MGG-stained; field centered on one cell; bone marrow aspirate smear: 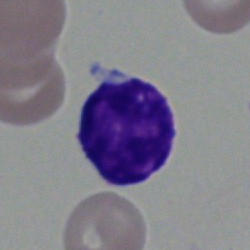 Lymphocyte.